Bone marrow aspirate smear.
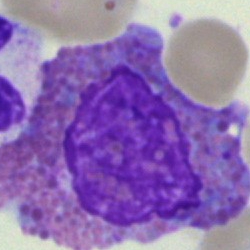Specimen: bone marrow aspirate smear.
Cell: eosinophilic granulocyte.
Lineage: myeloid.